Bone marrow smear.
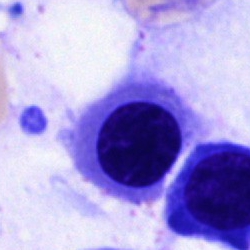
Nucleated red blood cell.